Bone marrow aspirate smear — 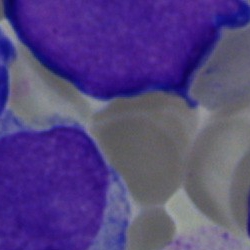Specimen: bone marrow aspirate smear.
Cell type: blast.